Bone marrow aspirate smear — 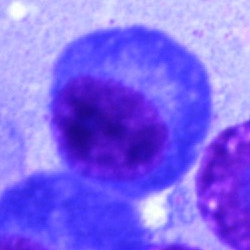

Specimen: bone marrow aspirate smear.
Cell: plasma cell.
Lineage: lymphoid.